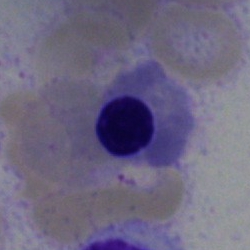
Cell — erythroblast.